Bone marrow aspirate smear
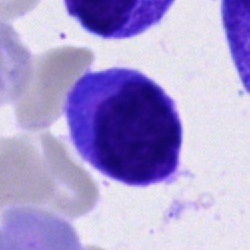 This is a lymphocyte.